Bone marrow aspirate smear. MGG-stained: 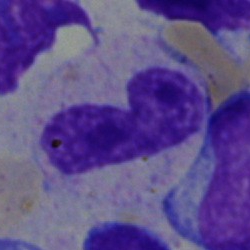
Band-form neutrophil.